Bone marrow smear.
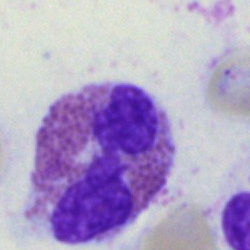The cell shown is an eosinophilic granulocyte.